Bone marrow aspirate smear
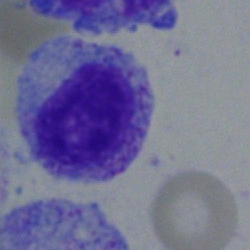
Morphological class = myelocyte.